Bone marrow aspirate smear
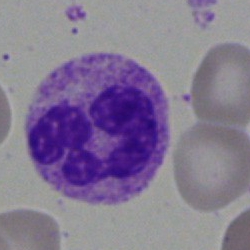Impression → segmented neutrophil.